Bone marrow smear — 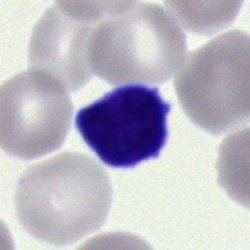
Showing a lymphocyte.